Bone marrow aspirate smear:
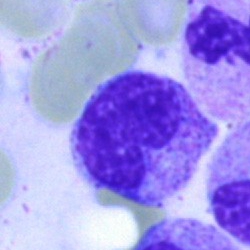
Metamyelocyte.